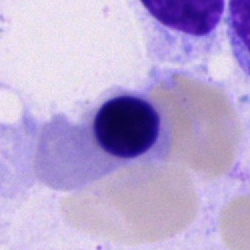Cell = erythroblast.